Bone marrow smear · 250×250 px.
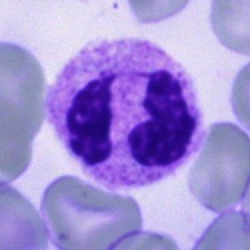
Showing a segmented neutrophil.